Peripheral blood film; MGG-stained
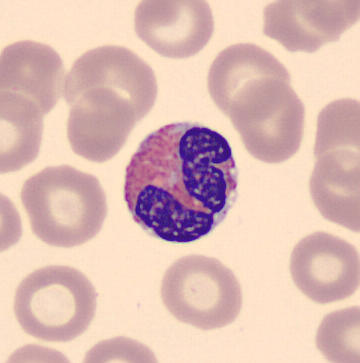

Specimen: peripheral blood film.
Morphological class: eosinophil.
Lineage: myeloid.